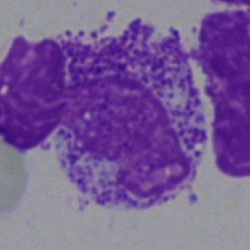Single-cell crop from a bone marrow smear: artifact.